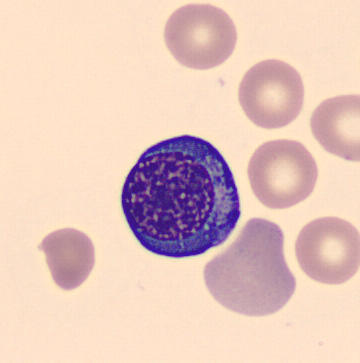
Specimen: peripheral blood film.
Classification: nucleated red cell.
Lineage: erythroid.